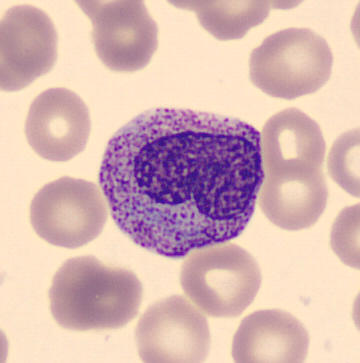

A metamyelocyte.